Bone marrow smear; MGG-stained:
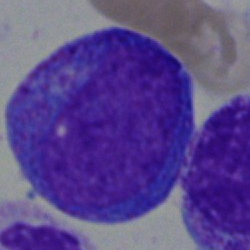

Cell: promyelocyte.